Bone marrow aspirate smear — 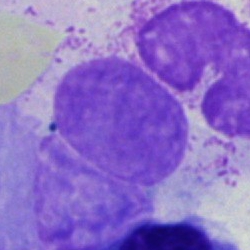
An artefact.